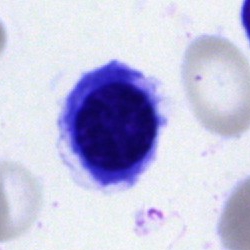 Q: Identify the cell.
A: Erythroblast.